Bone marrow aspirate smear: 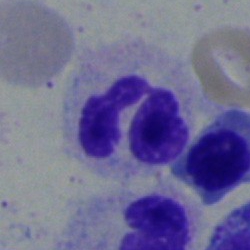

Polymorphonuclear neutrophil.